Bone marrow aspirate smear; single-cell crop: 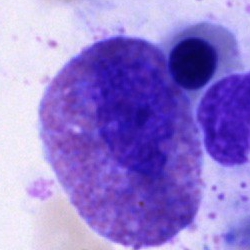 Q: Identify the cell.
A: It is an eosinophil.